Bone marrow smear — 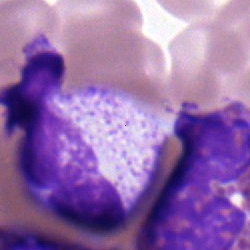 A myelocyte.